Bone marrow smear:
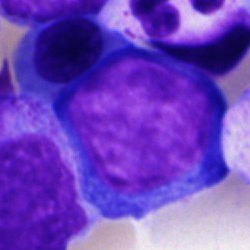Q: Which cell type is shown here?
A: It is a pronormoblast.